Peripheral blood film; M8 digital microscope (Precipoint), 100× oil immersion: 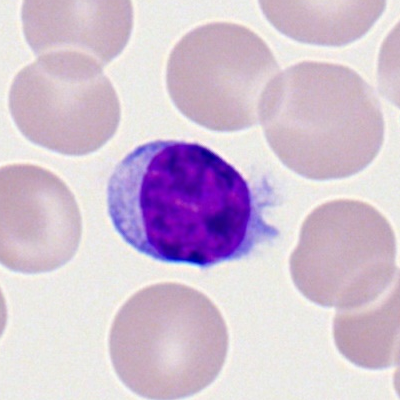 Showing a lymphocyte.